Peripheral blood smear.
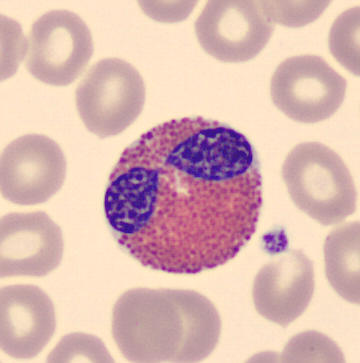 Cell type = eosinophil.